Bone marrow aspirate smear: 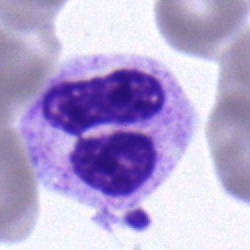

Q: Identify the cell.
A: Polymorphonuclear neutrophil.